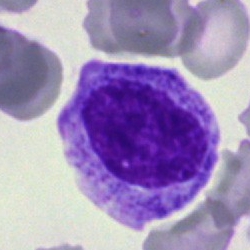Morphology consistent with a myelocyte.